Bone marrow aspirate smear:
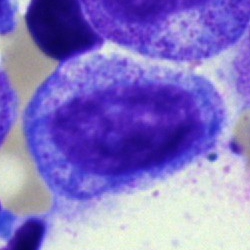 The cell shown is a promyelocyte.